400 by 400 pixels. Peripheral blood smear. Romanowsky-stained:
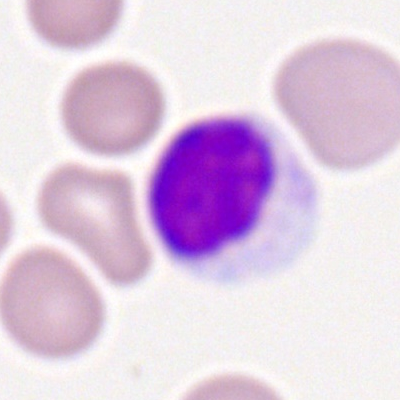 Morphological class = typical lymphocyte.